40× oil immersion · bone marrow aspirate smear: 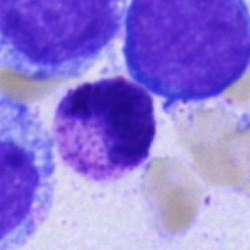 Specimen: bone marrow smear.
Cell type: metamyelocyte.
Lineage: myeloid.